May-Grünwald-Giemsa/Pappenheim stain. Bone marrow smear:
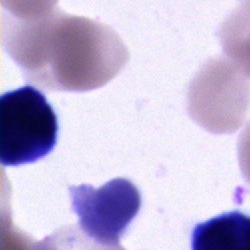
Classification: unidentifiable cell.